Peripheral blood smear
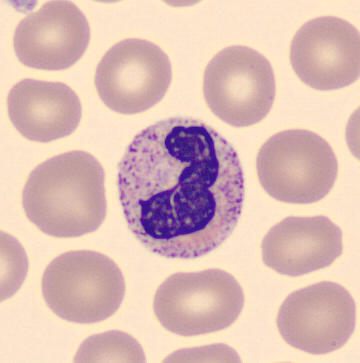 Morphology consistent with a stab cell.